Peripheral blood film. 400×400
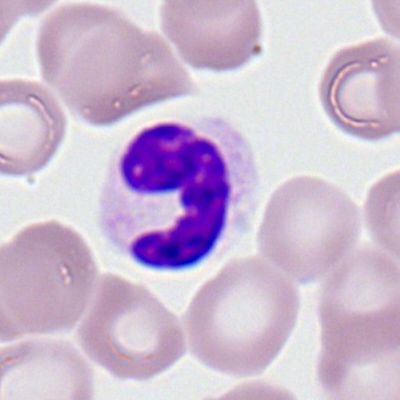
Cell type: segmented neutrophil.